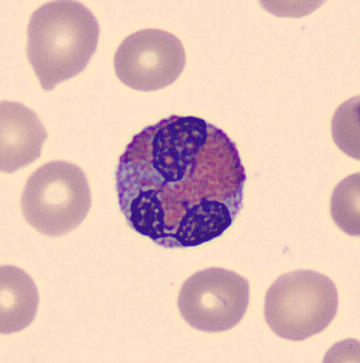
Peripheral blood film; imaged on a CellaVision DM96 analyser.

The cell shown is an eosinophilic granulocyte.